Bone marrow aspirate smear
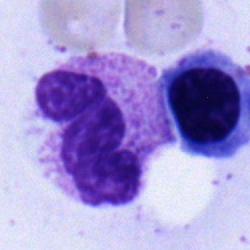Morphological class = polymorphonuclear neutrophil.